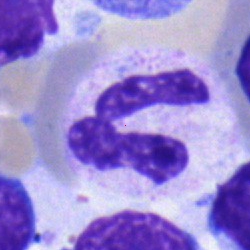

Q: What cell is this?
A: Segmented neutrophil.